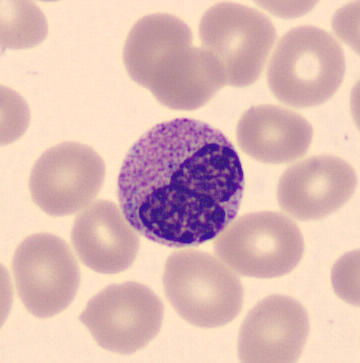
{"cell_type": "metamyelocyte"}